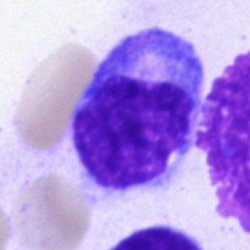 A monocyte on a bone marrow smear.